Bone marrow aspirate smear · cell of interest centered in the field
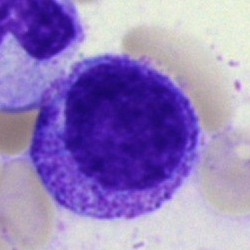

Cell type: myelocyte.